Bone marrow smear; cropped around one cell; May-Grünwald-Giemsa stain
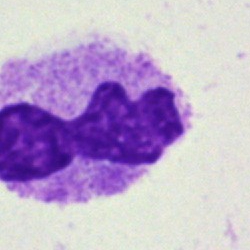 Q: Which cell type is shown here?
A: A polymorphonuclear neutrophil.